Bone marrow smear — 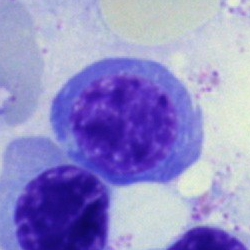Impression — nucleated red blood cell.